Bone marrow aspirate smear — 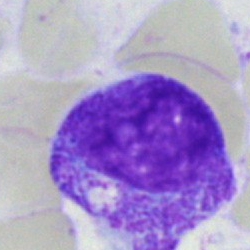 Cell type = myelocyte.